Bone marrow smear — 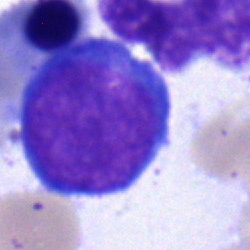Specimen: bone marrow aspirate smear.
Cell type: pronormoblast.
Lineage: erythroid.